MGG-stained. Bone marrow smear — 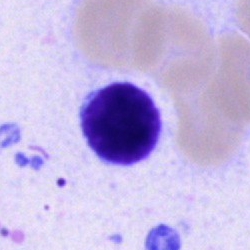

Cell: lymphocyte.